Peripheral blood film; 100× oil immersion:
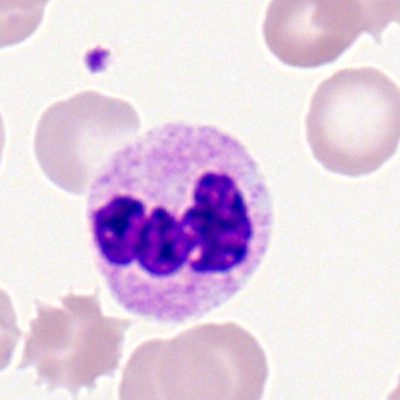

Impression → segmented neutrophil.